Bone marrow smear; 250 by 250 pixels:
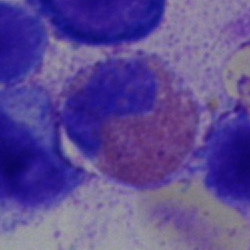Specimen: bone marrow aspirate smear.
Classification: eosinophilic granulocyte.
Lineage: myeloid.